Bone marrow aspirate smear.
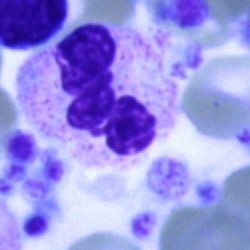
The cell is segmented neutrophil.